Bone marrow smear:
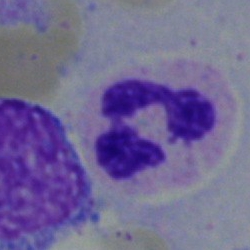

Showing a neutrophil (segmented).